Bone marrow aspirate smear. Brightfield, 40× oil-immersion objective
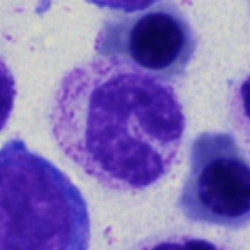
The cell shown is a neutrophil (band).